40× objective, oil immersion; bone marrow smear — 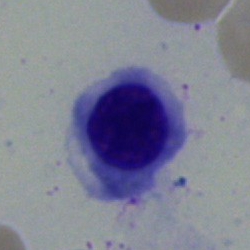 Specimen: bone marrow smear.
Morphological class: normoblast.
Lineage: erythroid.